Bone marrow smear; 250×250 px — 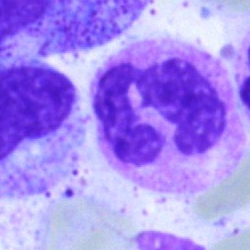The morphological class is polymorphonuclear neutrophil.